Bone marrow aspirate smear: 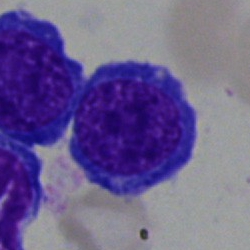Q: What is shown here?
A: This is a normoblast.